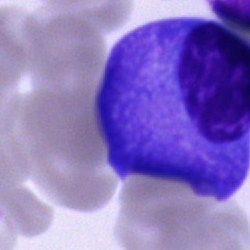 Q: What is shown here?
A: It is a plasmacyte.